Peripheral blood smear.
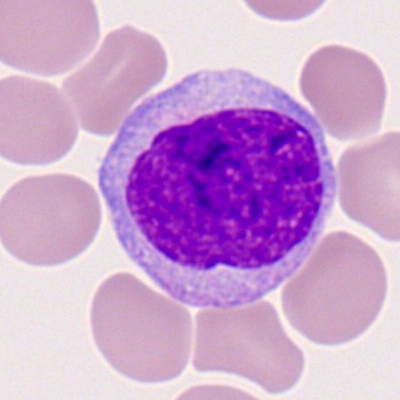

This is a monocyte.